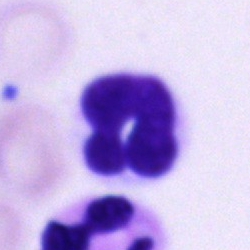
Neutrophil (segmented).